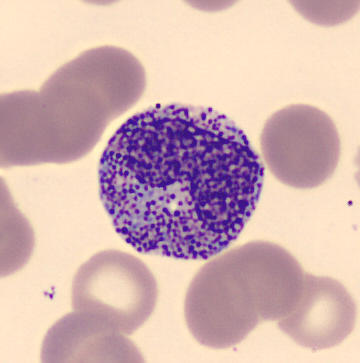

Image: Peripheral blood smear.
Morphology consistent with a metamyelocyte.